Bone marrow aspirate smear — 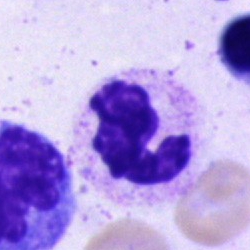

Q: What cell is this?
A: This is a polymorphonuclear neutrophil.